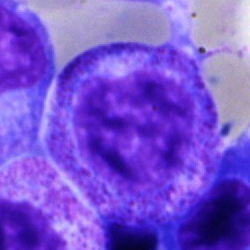

A myelocyte on a bone marrow smear.